Peripheral blood smear — 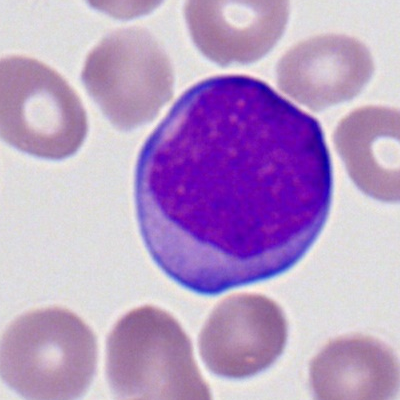This is a myeloid blast.